Bone marrow smear: 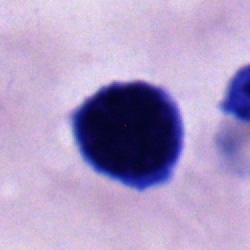
Lymphocyte.